250×250 px; bone marrow smear
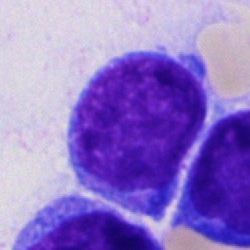
Q: What cell is this?
A: Blast.